Bone marrow smear. 250 by 250 pixels:
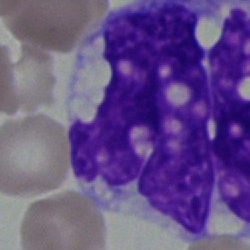

The morphological class is monocyte.